Bone marrow aspirate smear:
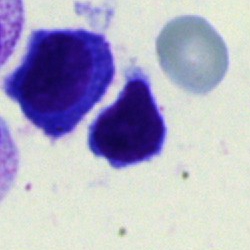Morphology consistent with a lymphocyte.